40× oil immersion · bone marrow smear
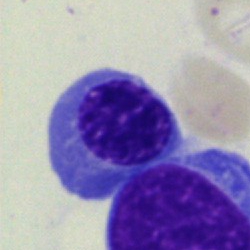
Morphology consistent with a nucleated red blood cell.